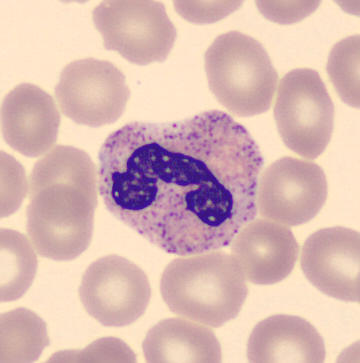

CellaVision DM96 digital cell image · May-Grünwald-Giemsa-stained · peripheral blood film. Identified as a polymorphonuclear neutrophil.